Bone marrow smear; 250×250; May-Grünwald-Giemsa/Pappenheim stain.
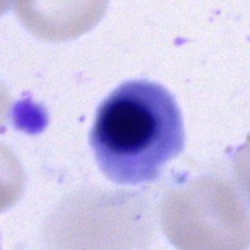

Specimen: bone marrow aspirate smear.
Cell: erythroblast.